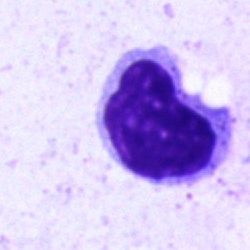

Morphology — lymphocyte.